Bone marrow aspirate smear:
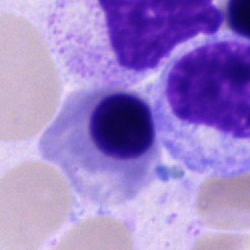Nucleated red cell.